Bone marrow aspirate smear; 40× oil immersion:
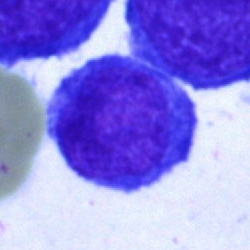Morphology — blast.